MGG-stained. Image size 250×250. Bone marrow aspirate smear — 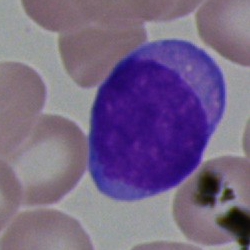 The classification is blast.